Bone marrow smear. 40× oil immersion:
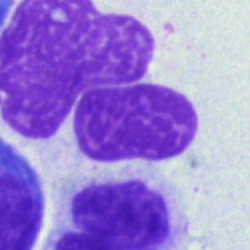 Cell: artefact.